Bone marrow aspirate smear — 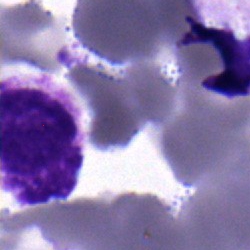This is a polymorphonuclear neutrophil.